Bone marrow aspirate smear:
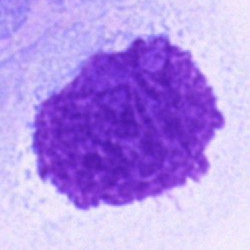
Artefact.